Bone marrow aspirate smear
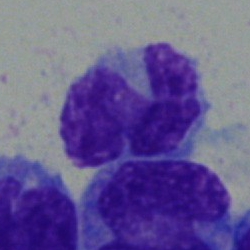Morphological class — monocyte.